Bone marrow smear; 250×250 px; brightfield microscopy, 40× oil immersion.
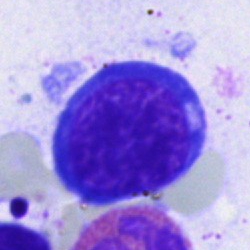

{"cell_type": "normoblast"}